Peripheral blood film: 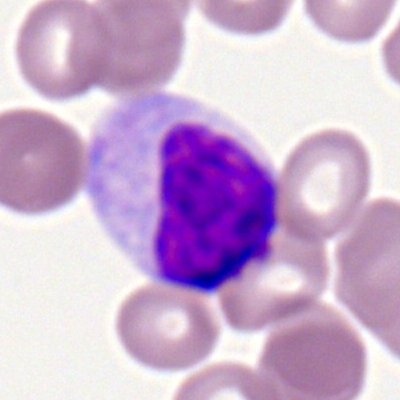 Showing a typical lymphocyte.